250×250 px · bone marrow smear: 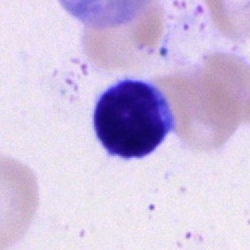

Morphology → lymphocyte.